Bone marrow smear. 250×250 — 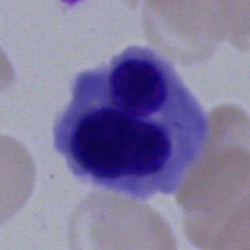
{"cell_type": "nucleated red blood cell"}